May-Grünwald-Giemsa/Pappenheim stain. Bone marrow aspirate smear — 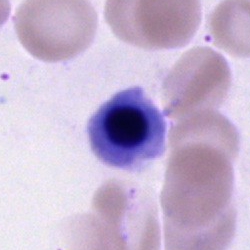

Specimen: bone marrow smear.
Morphological class: nucleated red cell.
Lineage: erythroid.